Bone marrow aspirate smear. Brightfield, 40× oil-immersion objective — 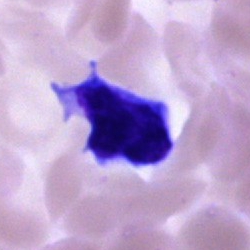 Q: Which cell type is shown here?
A: Lymphocyte.